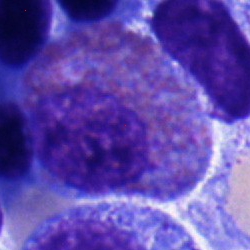Bone marrow smear showing an eosinophil.